Cell of interest centered in the field. 250×250. Bone marrow smear: 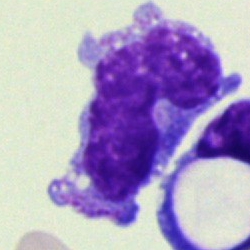 Specimen: bone marrow smear.
Cell type: monocyte.